Bone marrow smear. May-Grünwald-Giemsa stain.
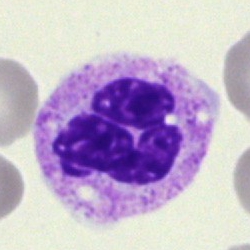The cell shown is a polymorphonuclear neutrophil.